250×250; bone marrow aspirate smear: 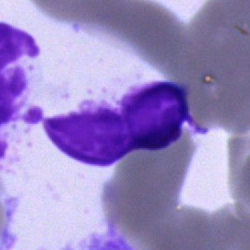Morphology consistent with an artifact.